Bone marrow aspirate smear
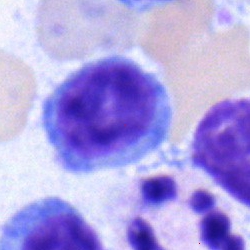

Specimen: bone marrow aspirate smear.
Cell: lymphocyte.
Lineage: lymphoid.